250×250 px. Bone marrow smear:
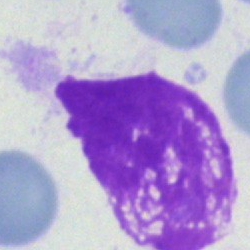Morphology consistent with an artifact.